Bone marrow smear:
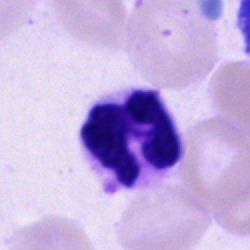

Specimen: bone marrow smear.
Cell type: segmented neutrophil.
Lineage: myeloid.